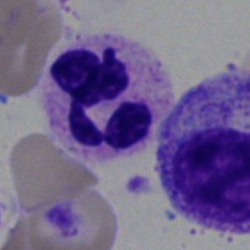 Showing a segmented neutrophil.